Bone marrow aspirate smear — 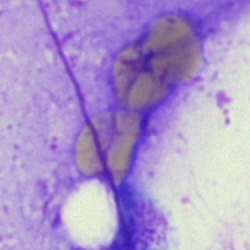
The cell type is artefact.